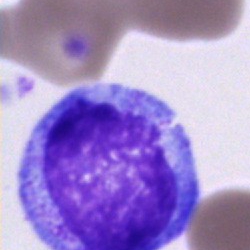Specimen: bone marrow aspirate smear.
Cell: unidentifiable cell.